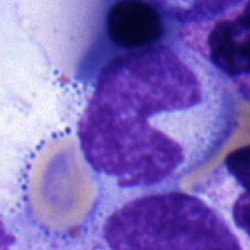 Classification: stab cell.